Bone marrow smear: 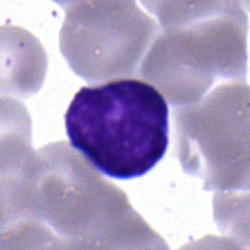

Specimen: bone marrow smear.
Classification: lymphocyte.
Lineage: lymphoid.